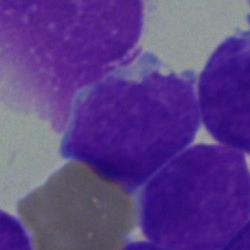Q: Identify the cell.
A: A blast.